Bone marrow smear: 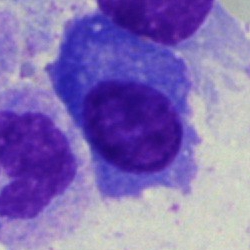 Morphological class: plasma cell.